Single-cell crop; bone marrow smear:
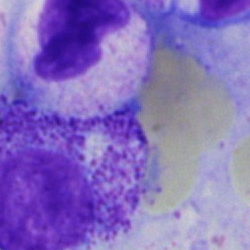
Morphological class — metamyelocyte.